Brightfield, 40× oil-immersion objective; bone marrow smear: 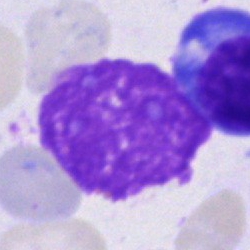

Cell type — artefact.